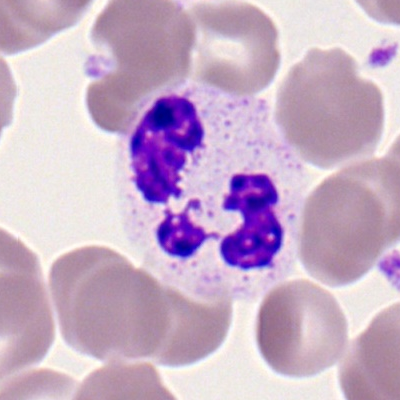

Morphology consistent with a neutrophil (segmented).